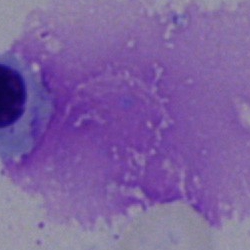An artefact.